Peripheral blood film · brightfield, 100× oil-immersion objective · Romanowsky-type stain.
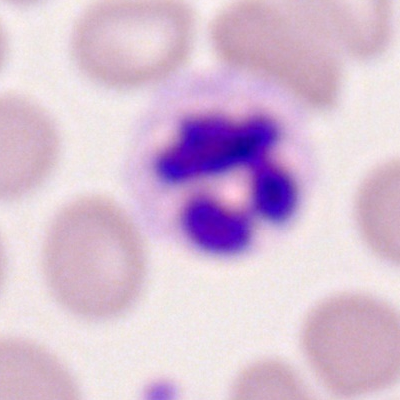
Showing a polymorphonuclear neutrophil.